Cell of interest centered in the field · bone marrow smear.
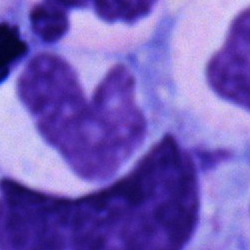
This is a band-form neutrophil.